Brightfield microscopy, 40× oil immersion · 250×250 · bone marrow smear.
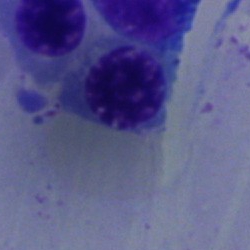Impression → erythroblast.